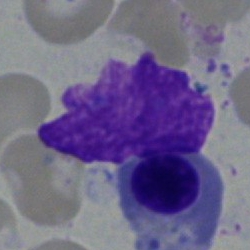 Specimen: bone marrow aspirate smear.
Cell type: erythroblast.
Lineage: erythroid.